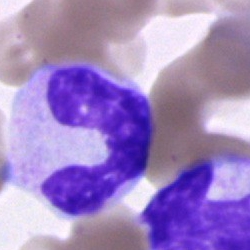

Specimen: bone marrow aspirate smear.
Classification: neutrophil (band).